Bone marrow smear
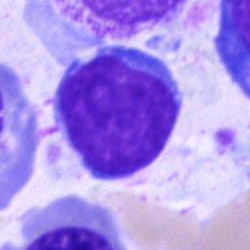

Lymphocyte.